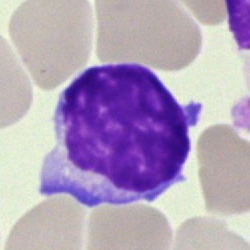
{"cell_type": "lymphocyte", "lineage": "lymphoid"}